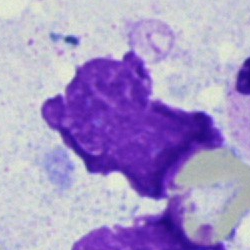

Q: What is shown here?
A: An artifact.